Bone marrow aspirate smear
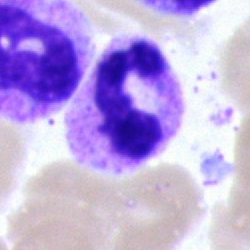Cell type: segmented neutrophil.